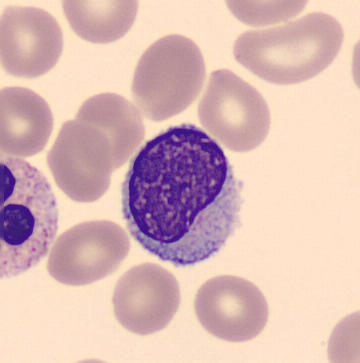
Q: Which cell type is shown here?
A: A lymphocyte.